Bone marrow smear. 250×250 px. 40× objective, oil immersion.
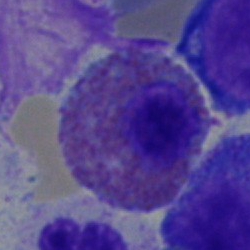
Cell at the center identified as an eosinophil.